Cropped around one cell · peripheral blood film:
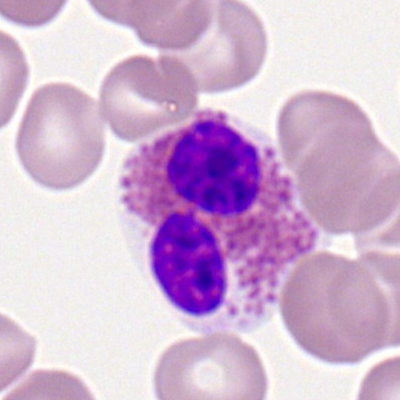

Q: What is the morphological classification of this cell?
A: An eosinophilic granulocyte.